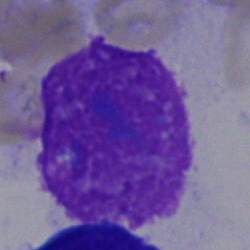The cell is artefact.